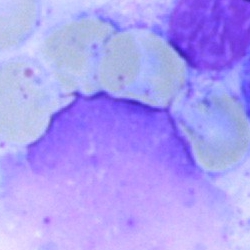 Impression → artifact.